Bone marrow aspirate smear: 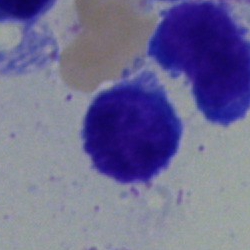
This is a lymphocyte.